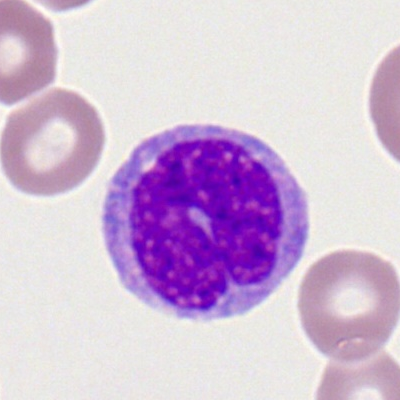
A monocyte.